Pappenheim-stained · bone marrow aspirate smear: 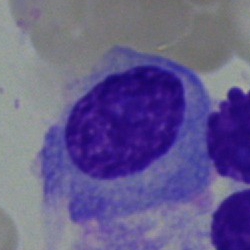Cell type = plasmacyte.